40× objective, oil immersion. Bone marrow smear
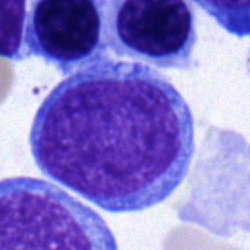Morphology consistent with a blast.